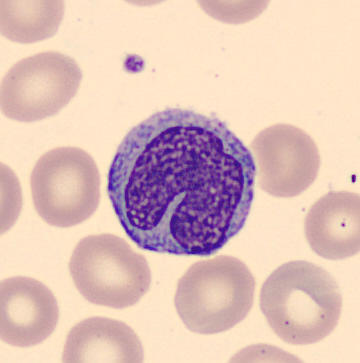

Peripheral blood smear. Q: What is the morphological classification of this cell?
A: A monocyte.